Cell of interest centered in the field. Bone marrow smear.
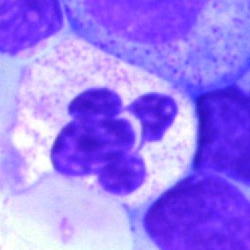 This is a polymorphonuclear neutrophil.